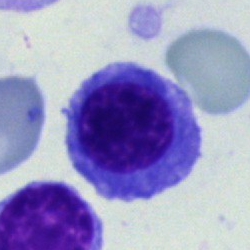
Impression → erythroblast.